40× objective, oil immersion; 250×250 px; bone marrow aspirate smear.
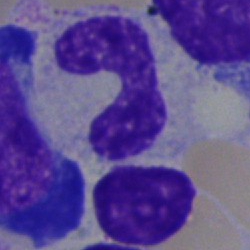The cell is stab cell.